Bone marrow aspirate smear · 40× oil immersion:
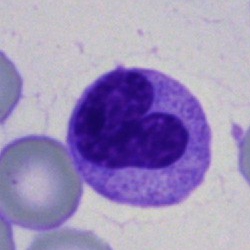

Cell = band-form neutrophil.